Peripheral blood smear. 400 by 400 pixels.
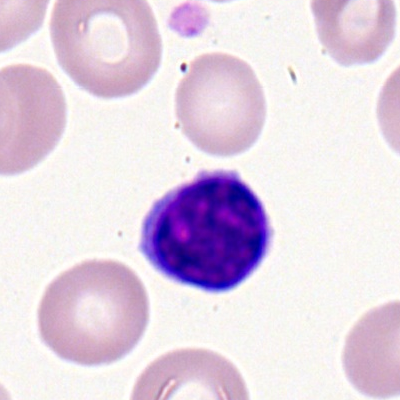Cell type — typical lymphocyte.